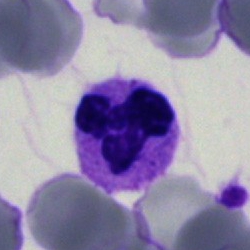 Morphological class — polymorphonuclear neutrophil.